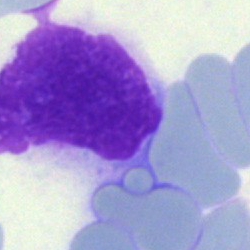Cell type — artefact.